Peripheral blood smear; 400×400.
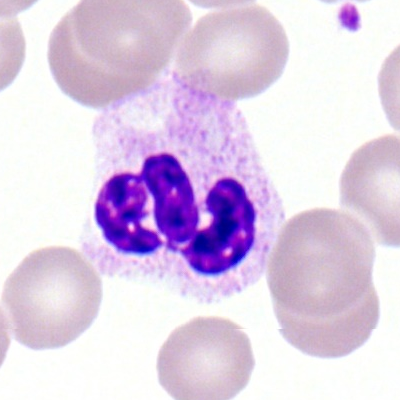Showing a polymorphonuclear neutrophil.